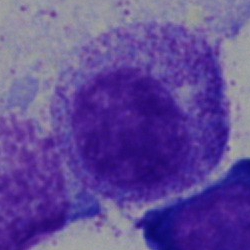

Showing a myelocyte.